Bone marrow aspirate smear: 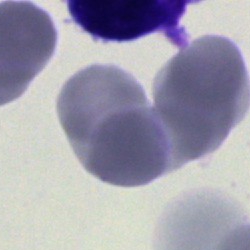 Q: What is the morphological classification of this cell?
A: This is an unidentifiable cell.